Peripheral blood film
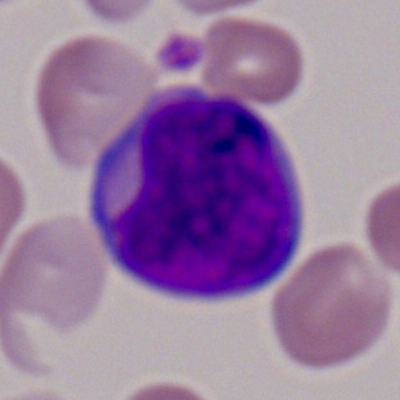Morphology consistent with a myeloblast.